Bone marrow smear
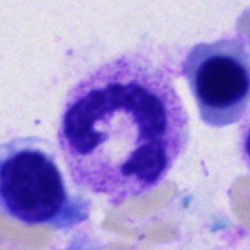 Specimen: bone marrow smear.
Cell: polymorphonuclear neutrophil.